Image size 250×250; brightfield, 40× oil-immersion objective; bone marrow aspirate smear — 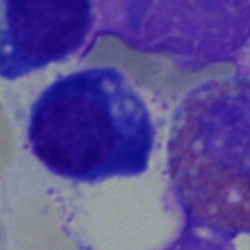

This is a plasmacyte.